Bone marrow smear; 250 by 250 pixels; brightfield, 40× oil-immersion objective:
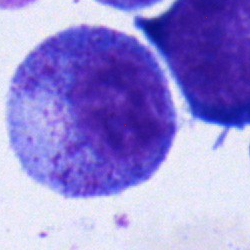Cell at the center identified as a myelocyte.